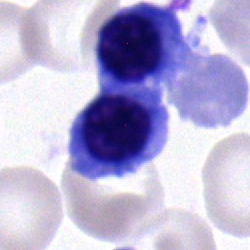Bone marrow aspirate smear, cell at the center — nucleated red cell.